Bone marrow aspirate smear:
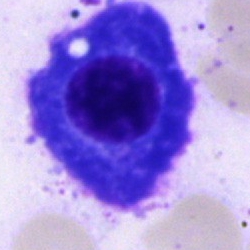Cell type: plasma cell.